Bone marrow smear. 250×250.
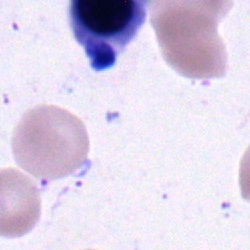 Q: What is shown here?
A: Nucleated red blood cell.